Bone marrow smear: 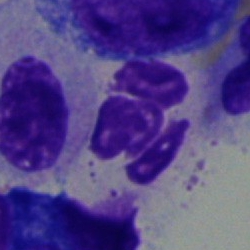
Cell at the center identified as a neutrophil (segmented).